Bone marrow smear: 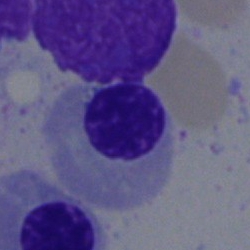 This is an erythroblast.